Peripheral blood film — 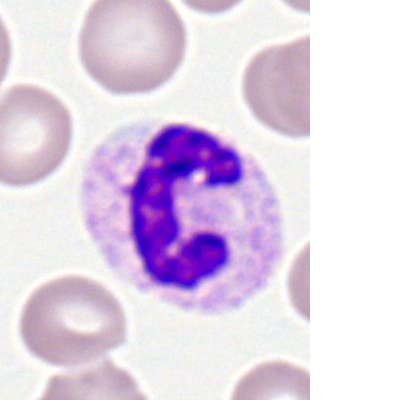 Showing a neutrophil (segmented).